Bone marrow aspirate smear.
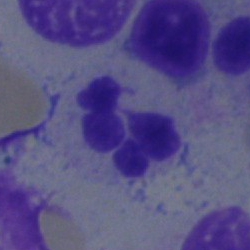
Q: Which cell type is shown here?
A: This is a segmented neutrophil.